Bone marrow smear
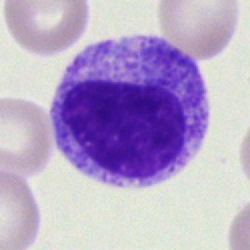Showing a myelocyte.